MGG-stained. Bone marrow aspirate smear.
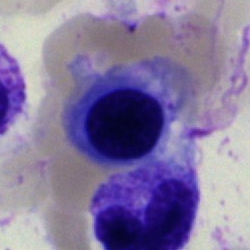Morphology → erythroblast.